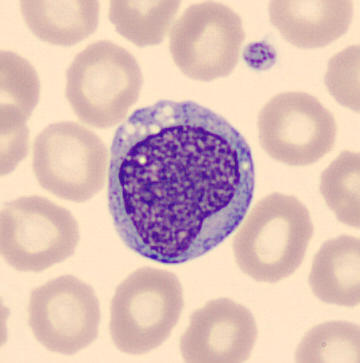 From a peripheral blood smear: a monocyte.